Single-cell crop; MGG-stained; bone marrow smear.
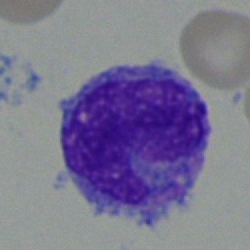 Specimen: bone marrow smear.
Cell type: monocyte.
Lineage: myeloid.